Single-cell crop; bone marrow aspirate smear
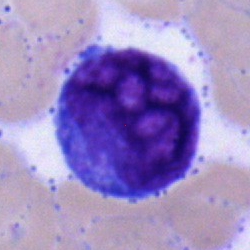
Morphology → blast.